Bone marrow aspirate smear
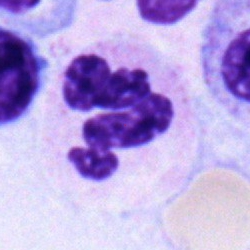 Classification — polymorphonuclear neutrophil.